Image size 250×250. 40× objective, oil immersion. Bone marrow aspirate smear:
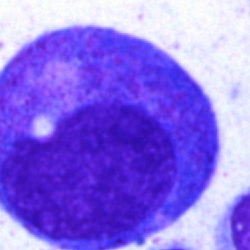

Q: What is the morphological classification of this cell?
A: A promyelocyte.